Bone marrow aspirate smear. May-Grünwald-Giemsa/Pappenheim stain: 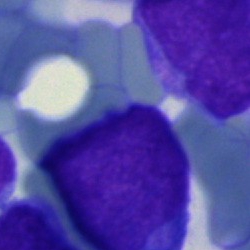
A blast cell.